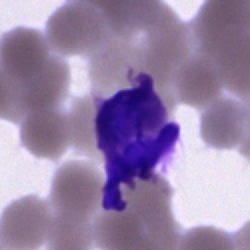

Artefact.